Cropped around one cell; bone marrow aspirate smear; 40× oil immersion:
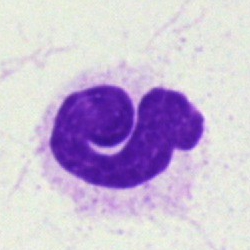 Morphological class: artifact.